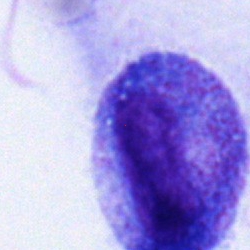Q: Identify the cell.
A: This is a promyelocyte.